Automated cell imaging (CellaVision DM96). Peripheral blood smear
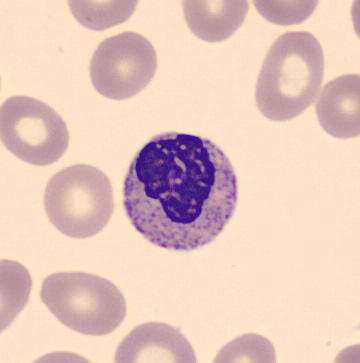

Q: What is shown here?
A: Metamyelocyte.